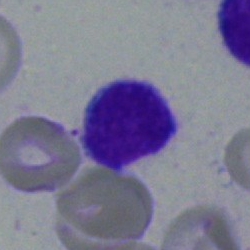Impression — lymphocyte.